Bone marrow smear — 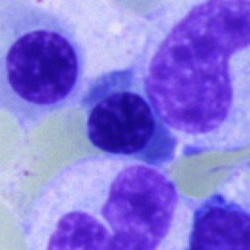
Cell type = nucleated red cell.